Bone marrow smear.
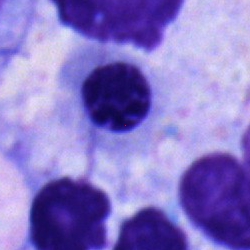An erythroblast.